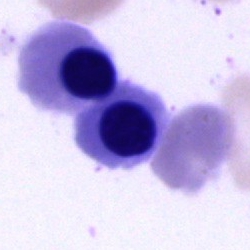 This is a nucleated red cell.